Peripheral blood smear
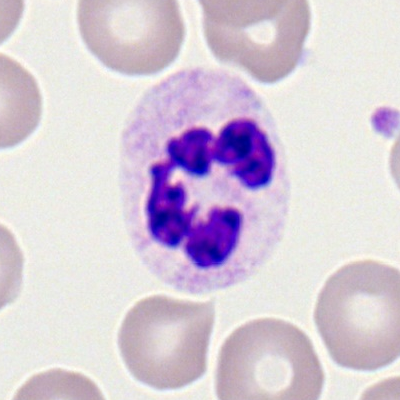 The cell shown is a neutrophil (segmented).